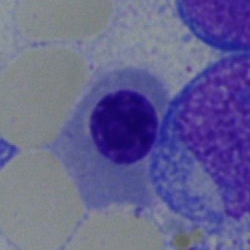 Specimen: bone marrow aspirate smear.
Cell: erythroblast.
Lineage: erythroid.